Bone marrow aspirate smear
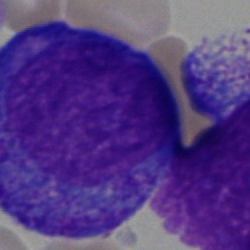 Specimen: bone marrow aspirate smear.
Morphological class: progranulocyte.
Lineage: myeloid.